Bone marrow smear. 250×250: 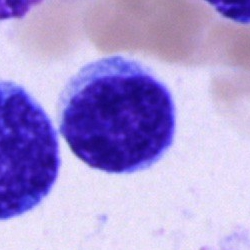 The cell type is blast.